Bone marrow aspirate smear
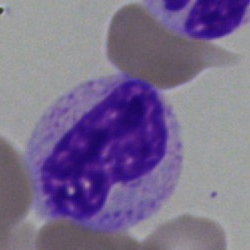
Impression — metamyelocyte.